May-Grünwald-Giemsa/Pappenheim stain. Bone marrow smear. Single-cell crop — 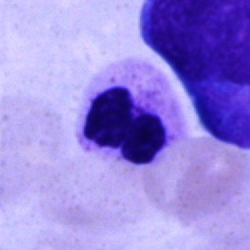
The cell shown is a neutrophil (segmented).